Bone marrow aspirate smear. MGG-stained. 250×250 px:
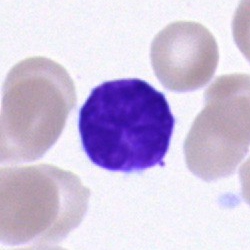

The morphological class is lymphocyte.